Bone marrow aspirate smear.
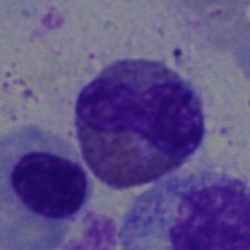

The cell shown is an eosinophil.